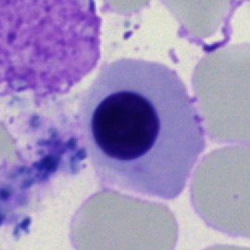Q: Which cell type is shown here?
A: An erythroblast.